Bone marrow aspirate smear — 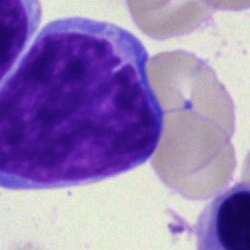 Q: Identify the cell.
A: It is an immature lymphocyte.